Pappenheim-stained · bone marrow aspirate smear:
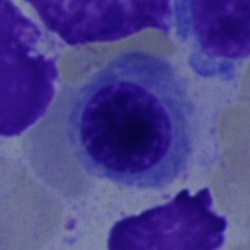Classification = normoblast.